Bone marrow aspirate smear — 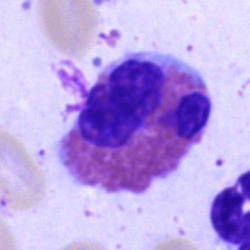 Morphological class — eosinophil.